Bone marrow smear · May-Grünwald-Giemsa stain · field centered on one cell.
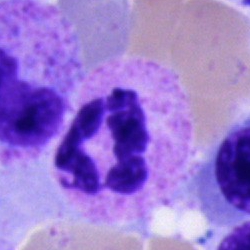
Morphological class: segmented neutrophil.